Image size 250×250; bone marrow smear — 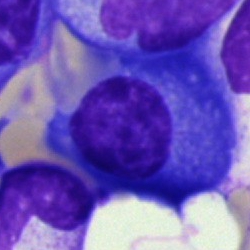
Q: What cell is this?
A: A lymphocyte.